May-Grünwald-Giemsa/Pappenheim stain. Bone marrow smear: 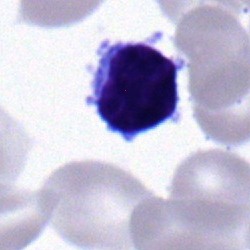
Morphology → lymphocyte.